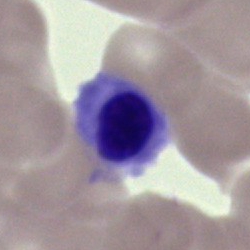 A normoblast.